Bone marrow smear:
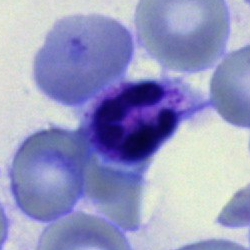 Showing a neutrophil (segmented).